Bone marrow aspirate smear · image size 250×250: 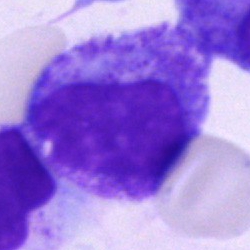Cell type — promyelocyte.